400×400; peripheral blood film:
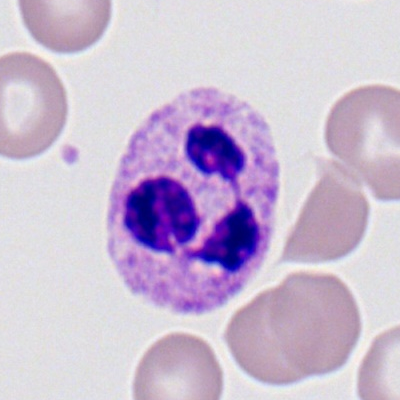

Morphology consistent with a polymorphonuclear neutrophil.